Image size 250×250; bone marrow aspirate smear:
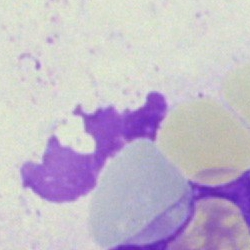 Specimen: bone marrow smear.
Classification: artifact.